Bone marrow smear:
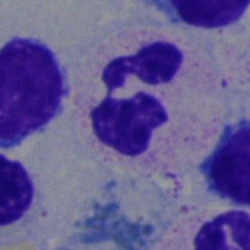Neutrophil (segmented).